Image size 250×250 · bone marrow aspirate smear:
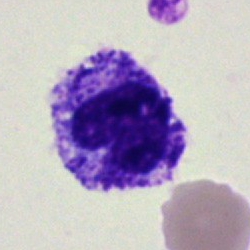

A polymorphonuclear neutrophil.